Bone marrow aspirate smear.
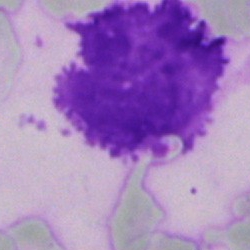Morphological class: artefact.